Bone marrow aspirate smear
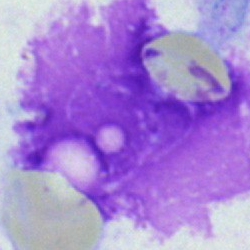
Q: What is shown here?
A: This is an artefact.